Bone marrow smear: 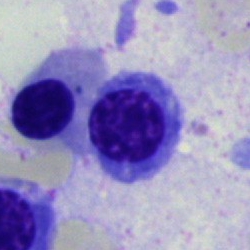
Specimen: bone marrow smear.
Morphological class: erythroblast.